Bone marrow smear; image size 250×250:
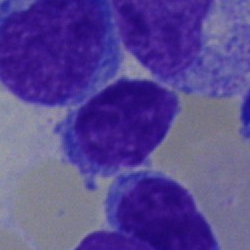 Impression — lymphocyte.